Bone marrow aspirate smear; field centered on one cell; 250×250 — 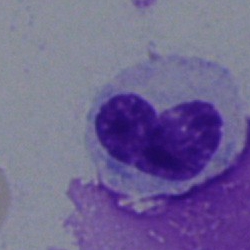
The cell shown is a band neutrophil.